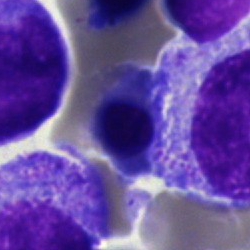 Q: What is the morphological classification of this cell?
A: This is a normoblast.